250×250 · bone marrow smear
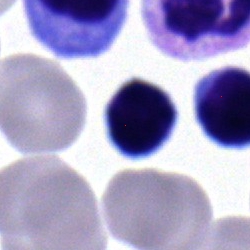 The cell type is lymphocyte.